Bone marrow smear:
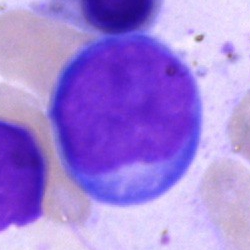

Cell — blast.